Bone marrow smear.
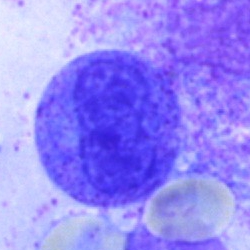 {"cell_type": "metamyelocyte"}